Single-cell crop; bone marrow aspirate smear — 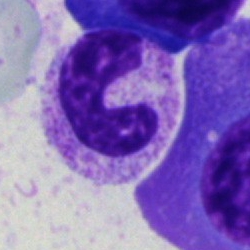
A stab cell.